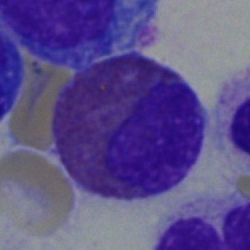 Cell type — eosinophilic granulocyte.